Single-cell crop · 40× objective, oil immersion · bone marrow aspirate smear
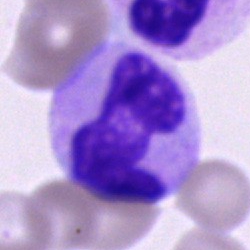Showing a monocyte.